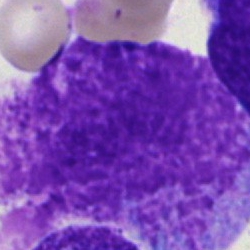Q: What is shown here?
A: This is an artefact.